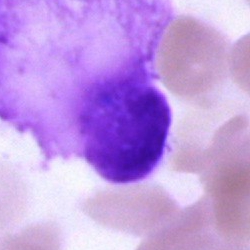 Specimen: bone marrow smear.
Cell: artefact.